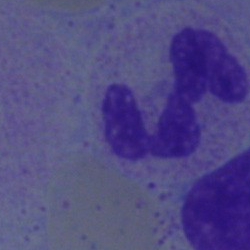
Q: What is the morphological classification of this cell?
A: Neutrophil (segmented).